Peripheral blood smear:
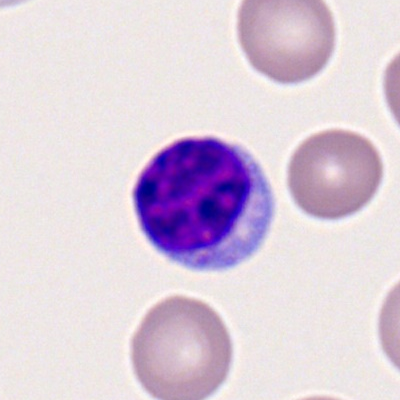
Cell at the center identified as a typical lymphocyte.